Bone marrow smear:
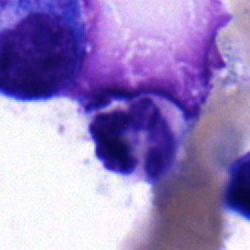 This is a segmented neutrophil.